Bone marrow smear:
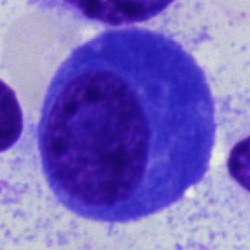Q: Identify the cell.
A: It is a plasmacyte.